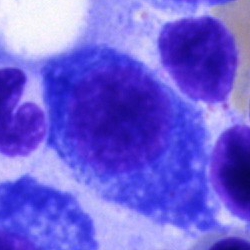 Morphology → plasma cell.